Bone marrow smear: 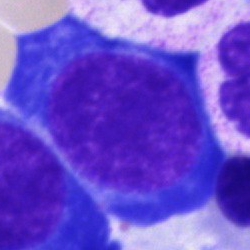{"cell_type": "nucleated red blood cell", "lineage": "erythroid"}